May-Grünwald-Giemsa/Pappenheim stain · bone marrow smear · cropped around one cell.
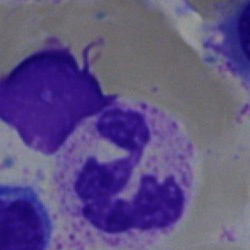
Specimen: bone marrow smear.
Morphological class: neutrophil (segmented).
Lineage: myeloid.